Bone marrow aspirate smear — 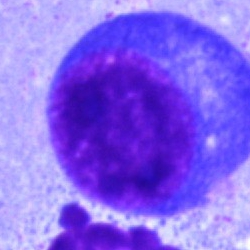 Q: What type of cell is this?
A: It is a plasma cell.